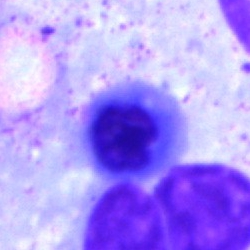

Cell type: normoblast.